Bone marrow smear; single-cell crop.
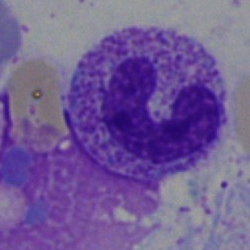Specimen: bone marrow smear.
Morphological class: band-form neutrophil.
Lineage: myeloid.